Bone marrow aspirate smear:
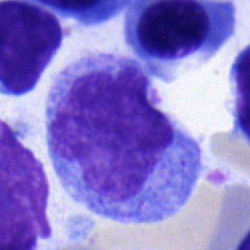
The cell shown is a monocyte.